Peripheral blood film.
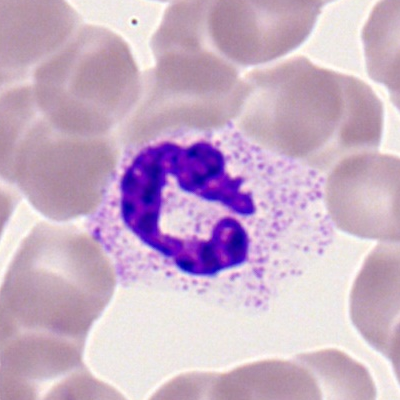 Specimen: peripheral blood film.
Classification: neutrophil (segmented).